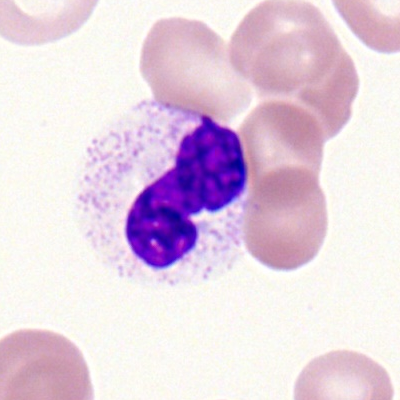

A polymorphonuclear neutrophil on a peripheral blood smear.